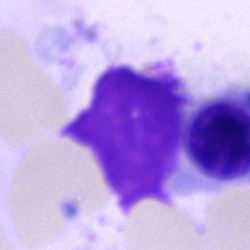
{"cell_type": "artifact"}